Brightfield, 40× oil-immersion objective. Bone marrow aspirate smear:
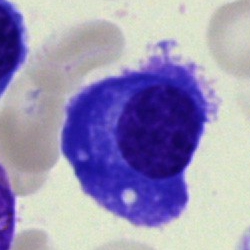 The cell shown is a plasmacyte.